Bone marrow smear.
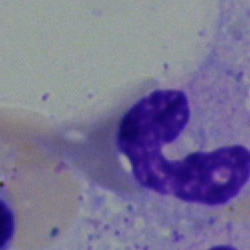The cell shown is a neutrophil (band).